Bone marrow aspirate smear
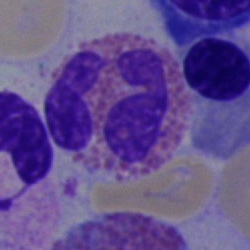Showing an eosinophil.